Peripheral blood film: 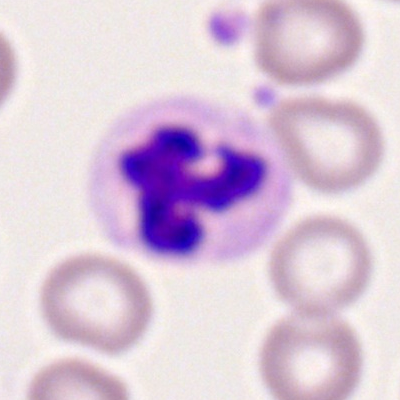 Specimen: peripheral blood film.
Cell: polymorphonuclear neutrophil.
Lineage: myeloid.